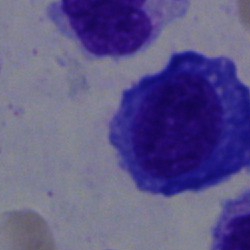

A plasmacyte on a bone marrow smear.